Bone marrow smear. Brightfield, 40× oil-immersion objective: 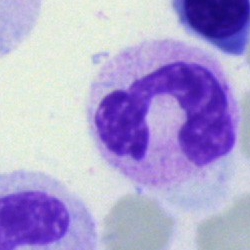
The morphological class is neutrophil (segmented).